Bone marrow aspirate smear; 250 by 250 pixels.
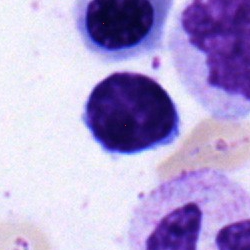
Specimen: bone marrow smear.
Morphological class: lymphocyte.
Lineage: lymphoid.